Bone marrow aspirate smear
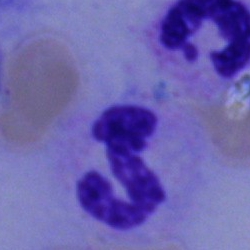This is a neutrophil (segmented).